Bone marrow smear; MGG-stained:
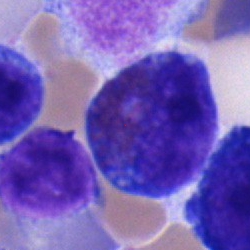Lymphocyte.